Bone marrow smear:
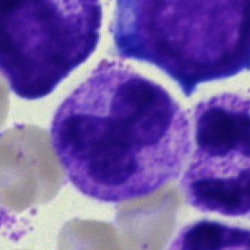
Showing a metamyelocyte.